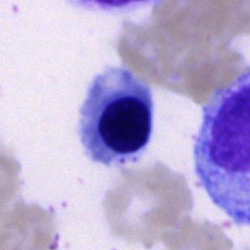

Impression — normoblast.